Brightfield, 40× oil-immersion objective. Bone marrow aspirate smear. 250×250 px: 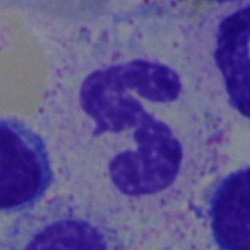Specimen: bone marrow aspirate smear.
Morphological class: polymorphonuclear neutrophil.